Bone marrow smear.
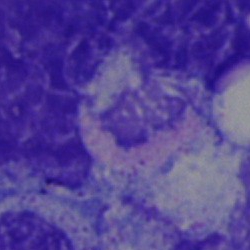The cell type is artifact.